Bone marrow smear
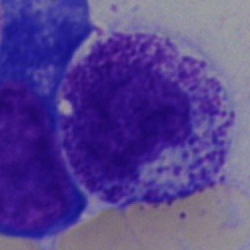
The cell shown is a myelocyte.